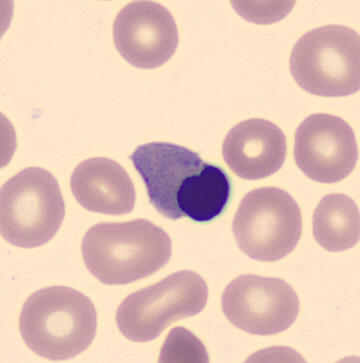 Q: Which cell type is shown here?
A: Erythroblast.
Peripheral blood smear.